Bone marrow aspirate smear
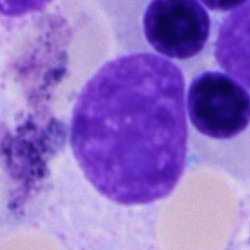

Q: What is shown here?
A: It is an artefact.